Single-cell crop; bone marrow smear; 40× objective, oil immersion — 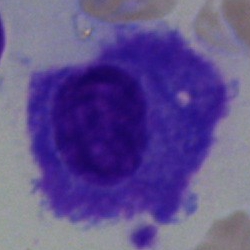
Morphology — plasma cell.